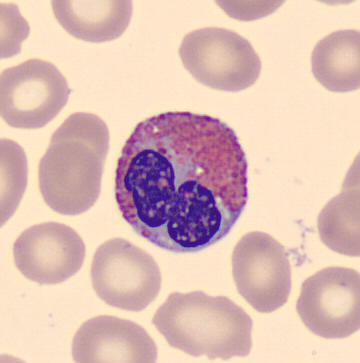
Specimen: peripheral blood smear.
Morphological class: eosinophil.
Lineage: myeloid.

360×363.